Peripheral blood film.
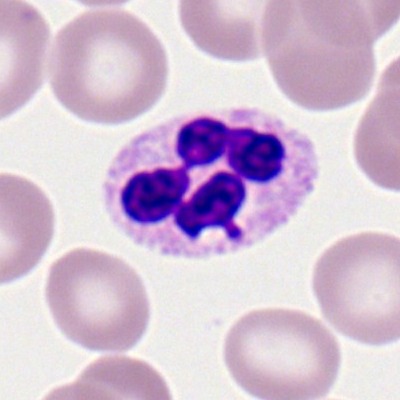

Impression → neutrophil (segmented).